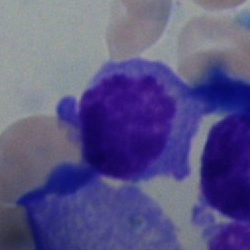
Morphology — plasma cell.